Bone marrow aspirate smear. 40× objective, oil immersion
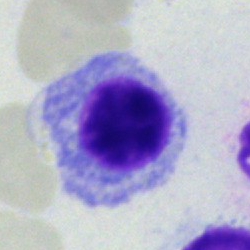
Morphological class — erythroblast.